Brightfield, 40× oil-immersion objective; bone marrow aspirate smear
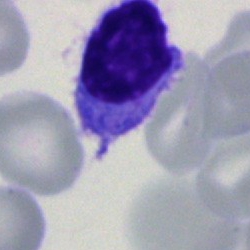
Specimen: bone marrow smear.
Morphological class: lymphocyte.
Lineage: lymphoid.